Bone marrow smear
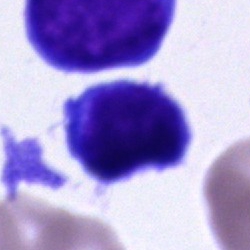

This is an unidentifiable cell.